Peripheral blood film.
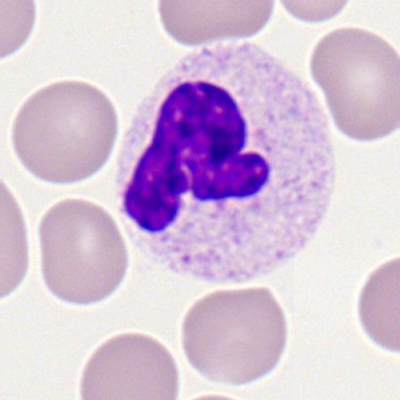 Q: What cell is this?
A: A polymorphonuclear neutrophil.